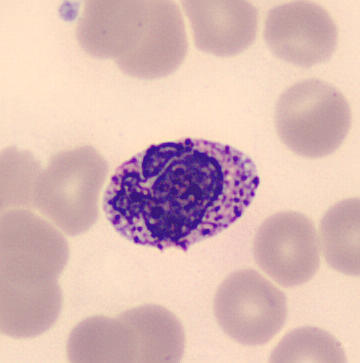
The cell shown is a basophilic granulocyte.

Image: MGG-stained. Peripheral blood film. CellaVision DM96.